40× objective, oil immersion; bone marrow aspirate smear; image size 250×250.
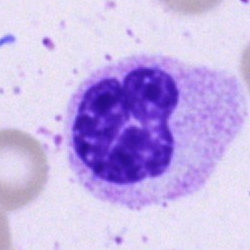
Q: What cell is this?
A: This is a neutrophil (segmented).